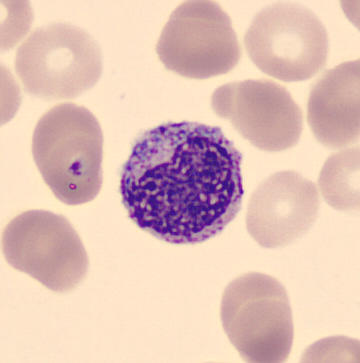Specimen: peripheral blood film.
Classification: myelocyte.
Lineage: myeloid.